250 by 250 pixels. Bone marrow smear:
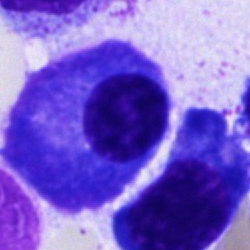
Plasmacyte.